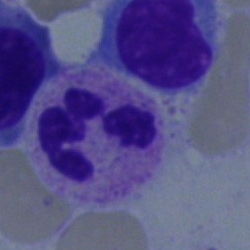The cell shown is a segmented neutrophil.